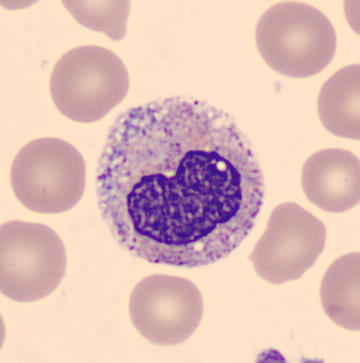 Q: What cell is this?
A: It is a metamyelocyte.

Image: Peripheral blood smear.